40× oil immersion · bone marrow aspirate smear: 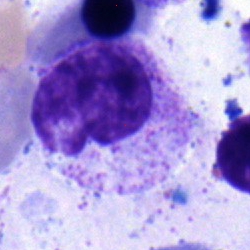

This is a metamyelocyte.